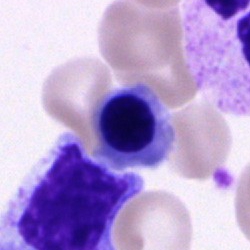 Impression — nucleated red cell.